Bone marrow smear. 40× objective, oil immersion
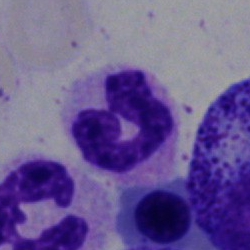 Q: Which cell type is shown here?
A: It is a polymorphonuclear neutrophil.